Bone marrow smear: 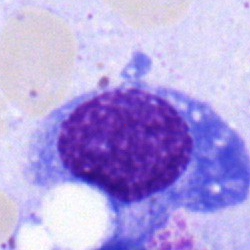Morphological class: plasmacyte.